250×250 px · bone marrow smear · cropped around one cell.
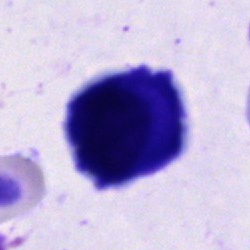 Q: What is the morphological classification of this cell?
A: This is an unidentifiable cell.